Bone marrow smear — 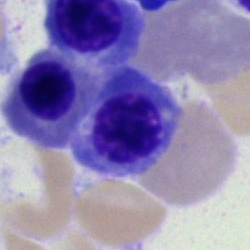 Morphology → erythroblast.